Bone marrow smear
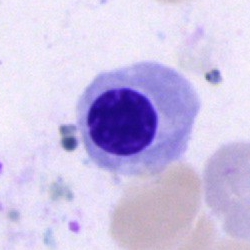 A nucleated red cell.